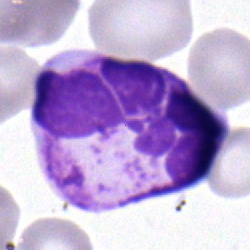

Bone marrow smear showing a segmented neutrophil.